Pappenheim-stained. Bone marrow aspirate smear:
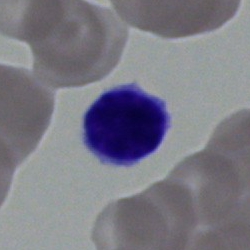Cell at the center identified as a lymphocyte.